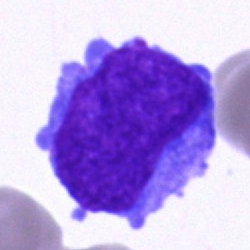Blast.